Image size 250×250. Bone marrow aspirate smear: 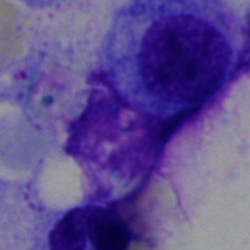

Showing a normoblast.